Bone marrow smear · May-Grünwald-Giemsa/Pappenheim stain · single-cell crop: 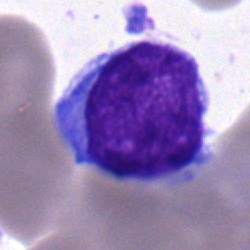Q: Identify the cell.
A: A blast.